250×250 px; bone marrow aspirate smear; cell of interest centered in the field.
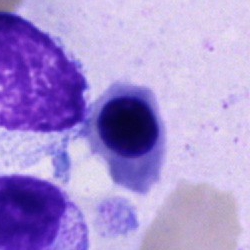

Morphological class = nucleated red blood cell.